Bone marrow smear · 250×250 px.
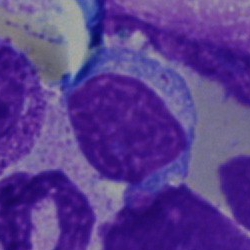 The cell type is lymphocyte.